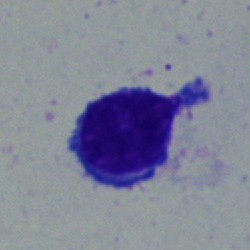Q: What is the morphological classification of this cell?
A: Lymphocyte.